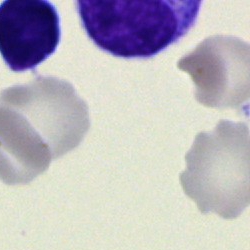
Morphology consistent with an unidentifiable cell.